Field centered on one cell; bone marrow aspirate smear: 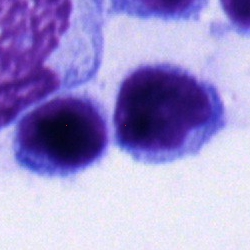

This is a lymphocyte.